Bone marrow smear
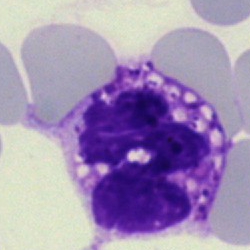
Morphological class: polymorphonuclear neutrophil.